May-Grünwald-Giemsa/Pappenheim stain · bone marrow aspirate smear
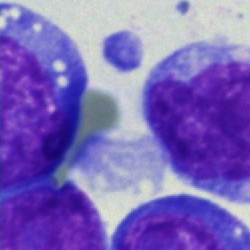

The classification is blast.